Bone marrow smear: 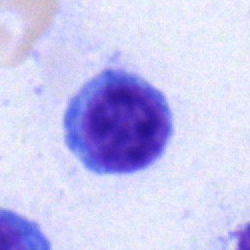
A lymphocyte.